Bone marrow smear:
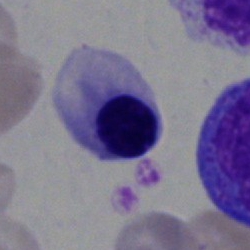

Cell type = erythroblast.